Cropped around one cell; 40× oil immersion; bone marrow aspirate smear — 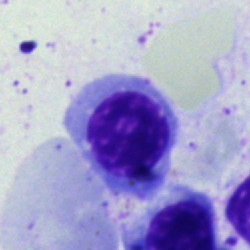
The cell is normoblast.